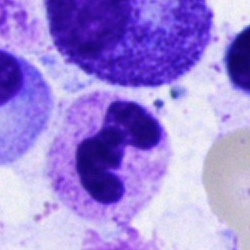

Cell at the center identified as a segmented neutrophil.